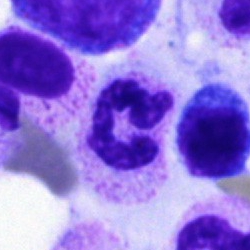

Cell — neutrophil (segmented).